Bone marrow smear; 250×250 — 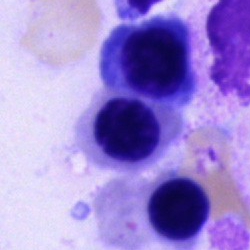

The cell type is erythroblast.